Brightfield, 40× oil-immersion objective; bone marrow aspirate smear; cell of interest centered in the field
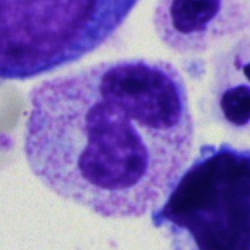 Specimen: bone marrow smear.
Cell type: neutrophil (segmented).
Lineage: myeloid.